Bone marrow smear: 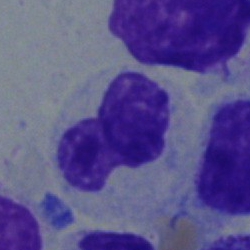 Impression — stab cell.